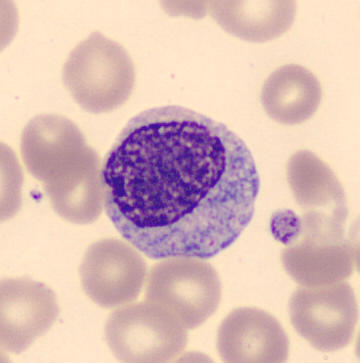{"cell_type": "myelocyte", "lineage": "myeloid"}